May-Grünwald-Giemsa/Pappenheim stain. Bone marrow smear. Field centered on one cell
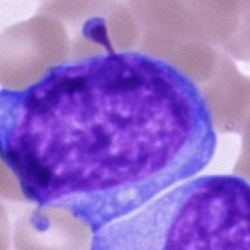
The cell is blast cell.